May-Grünwald-Giemsa/Pappenheim stain · bone marrow aspirate smear.
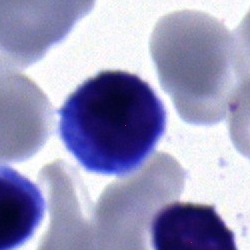

{"cell_type": "lymphocyte"}